May-Grünwald-Giemsa/Pappenheim stain; bone marrow aspirate smear: 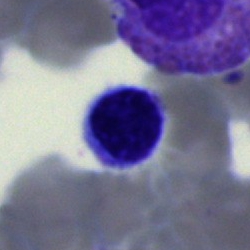Specimen: bone marrow aspirate smear.
Cell type: lymphocyte.